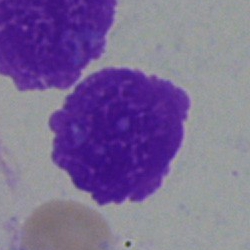 This is an artefact.